Bone marrow aspirate smear: 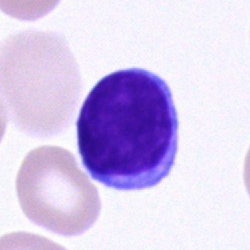

Q: Identify the cell.
A: This is a lymphocyte.